40× oil immersion · bone marrow smear:
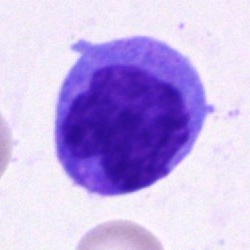 The cell is monocyte.